Bone marrow aspirate smear. Cropped around one cell. 40× oil immersion: 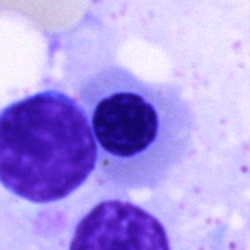

Classification = nucleated red blood cell.